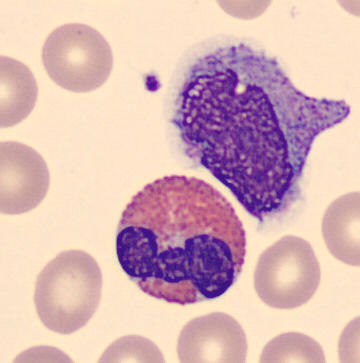 Cell type: eosinophil.
Peripheral blood smear.